Bone marrow smear — 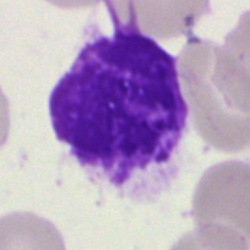 The cell shown is an artefact.